Bone marrow aspirate smear:
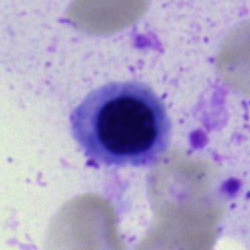Impression — nucleated red cell.